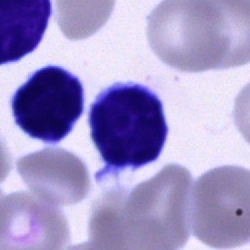
Q: What cell is this?
A: A lymphocyte.